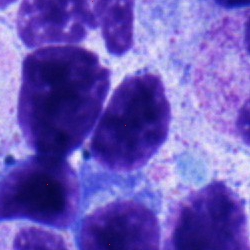 Cell type: lymphocyte.